Bone marrow aspirate smear — 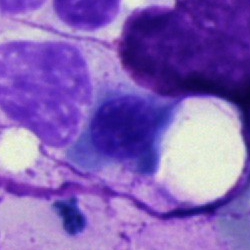Morphology → nucleated red blood cell.